Bone marrow aspirate smear; single-cell crop — 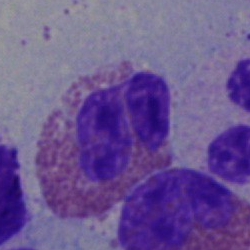Q: Identify the cell.
A: It is an eosinophilic granulocyte.